Bone marrow aspirate smear:
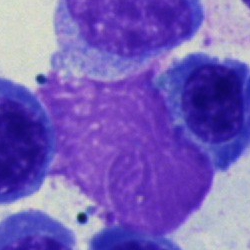
Cell at the center identified as an artifact.